Bone marrow smear — 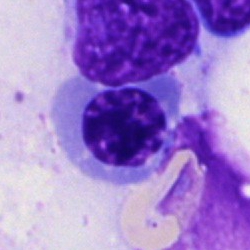

The cell is normoblast.